Bone marrow smear — 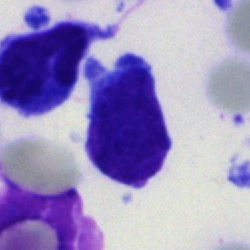 Q: Which cell type is shown here?
A: A blast.